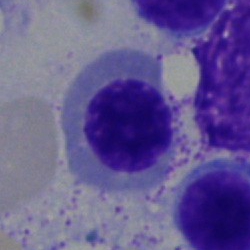 Q: What cell is this?
A: It is a normoblast.